100× objective, oil immersion. Peripheral blood smear:
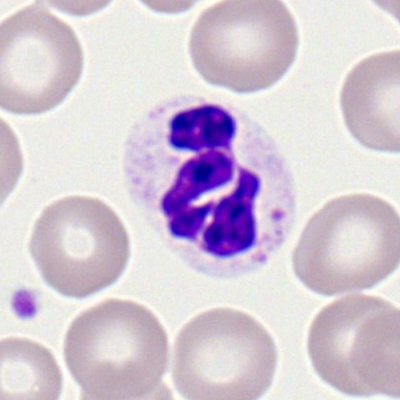

Impression — polymorphonuclear neutrophil.